Brightfield microscopy, 40× oil immersion · bone marrow aspirate smear — 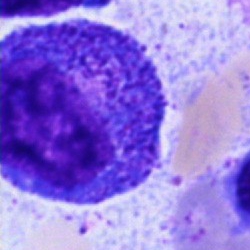

Promyelocyte.